Peripheral blood film — 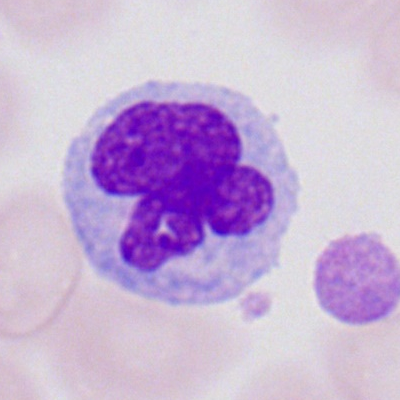

Specimen: peripheral blood film.
Cell type: monocyte.